Bone marrow aspirate smear — 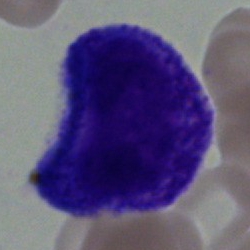
Specimen: bone marrow aspirate smear.
Cell type: progranulocyte.